Bone marrow aspirate smear: 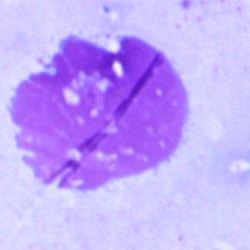

{"cell_type": "artefact"}